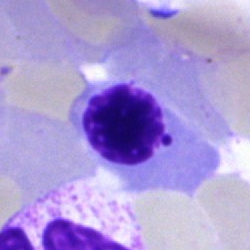 Bone marrow aspirate smear, cell at the center — nucleated red cell.